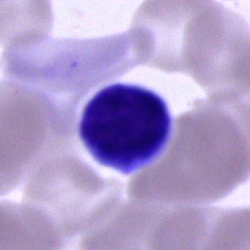
Cell at the center identified as a lymphocyte.